Bone marrow aspirate smear · May-Grünwald-Giemsa stain · field centered on one cell
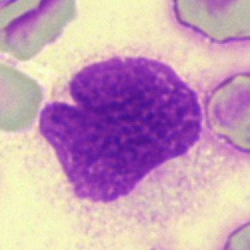

The classification is artifact.